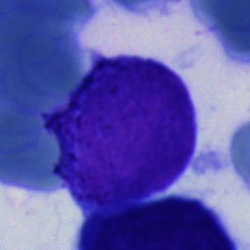 Specimen: bone marrow smear.
Cell type: blast.